Bone marrow aspirate smear. 250 by 250 pixels:
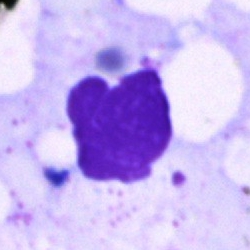 Specimen: bone marrow smear.
Morphological class: artefact.